400 by 400 pixels; peripheral blood film
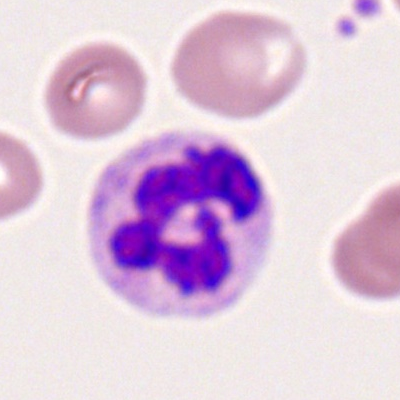

Q: Identify the cell.
A: This is a neutrophil (segmented).